Bone marrow smear: 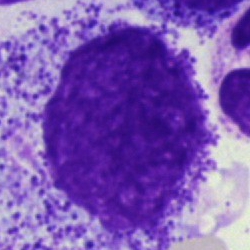 Cell type — artefact.